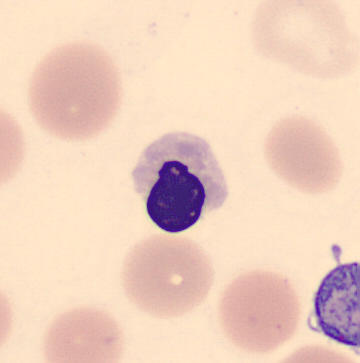
Q: Which cell type is shown here?
A: This is an erythroblast.